Bone marrow smear — 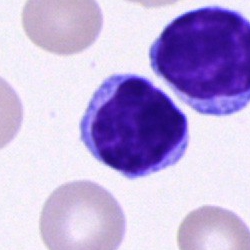
Cell = lymphocyte.